Bone marrow aspirate smear:
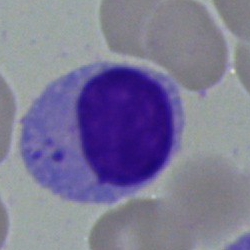
Specimen: bone marrow aspirate smear.
Classification: lymphocyte.